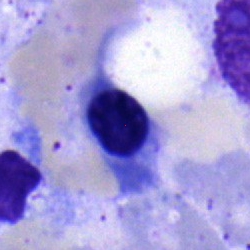 The cell is erythroblast.